Bone marrow smear · MGG-stained — 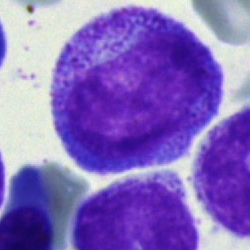Q: Identify the cell.
A: It is a promyelocyte.